Bone marrow aspirate smear; 250×250 px — 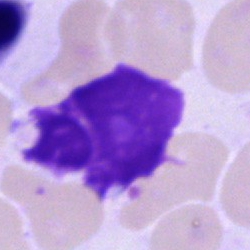

Q: What is shown here?
A: It is an artifact.